Field centered on one cell. 40× oil immersion. Bone marrow smear.
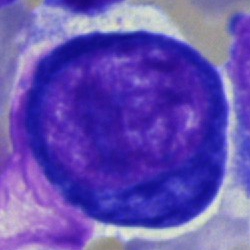 Showing a proerythroblast.